40× oil immersion. Bone marrow smear — 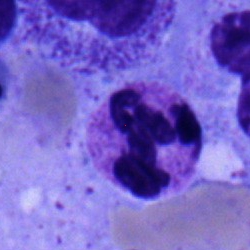
Specimen: bone marrow smear.
Cell type: polymorphonuclear neutrophil.
Lineage: myeloid.